Bone marrow aspirate smear: 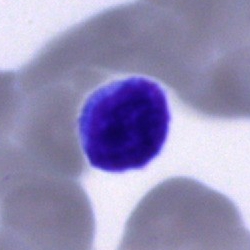
Cell: lymphocyte.